Bone marrow smear.
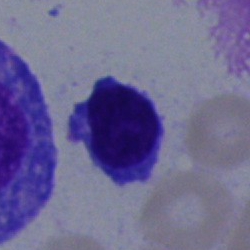
Cell type = lymphocyte.